Field centered on one cell; bone marrow aspirate smear:
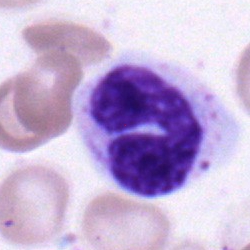 Classification = band neutrophil.